Bone marrow aspirate smear
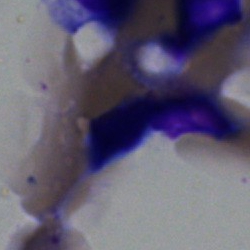Q: What is shown here?
A: Artefact.